Bone marrow aspirate smear.
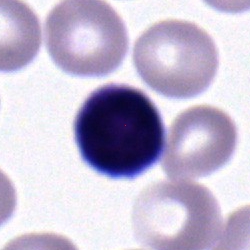
Q: What is the morphological classification of this cell?
A: Lymphocyte.